Bone marrow smear:
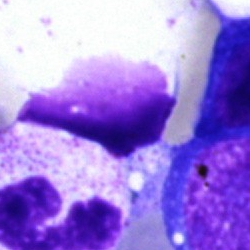
Artefact.